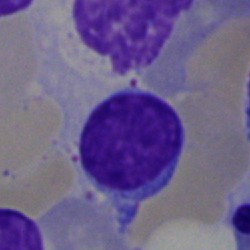
The cell shown is a lymphocyte.